Field centered on one cell; bone marrow aspirate smear — 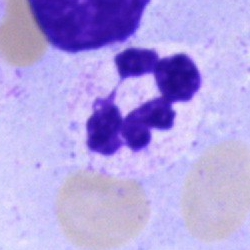Morphology consistent with a segmented neutrophil.